250 by 250 pixels; bone marrow smear:
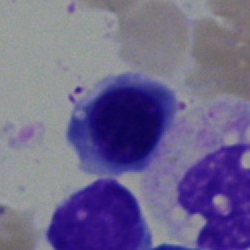
This is a normoblast.